Bone marrow smear: 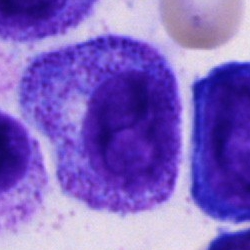 Morphology consistent with a progranulocyte.